Peripheral blood film:
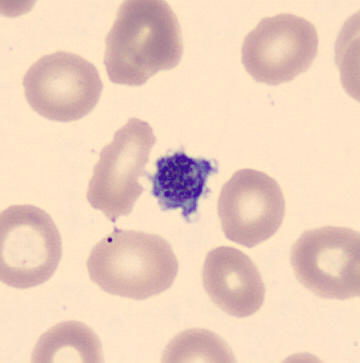 A platelet (thrombocyte).